Single-cell crop · bone marrow aspirate smear: 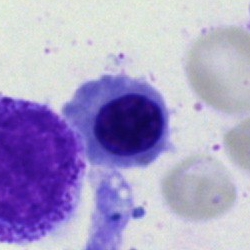 Morphology — nucleated red blood cell.